250×250; bone marrow smear.
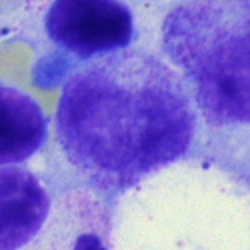
Specimen: bone marrow aspirate smear.
Morphological class: metamyelocyte.
Lineage: myeloid.